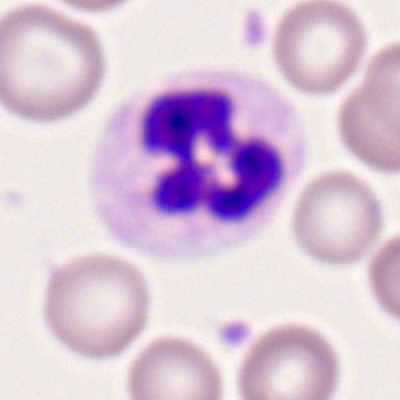
{"cell_type": "neutrophil (segmented)", "lineage": "myeloid"}